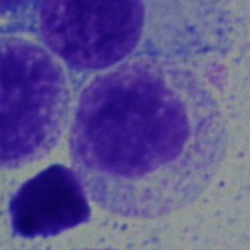

A myelocyte.